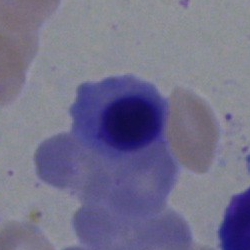 Cell at the center identified as an erythroblast.